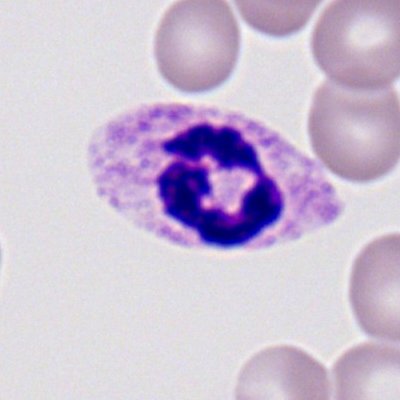

Q: What is shown here?
A: This is a polymorphonuclear neutrophil.